Image size 250×250; bone marrow smear
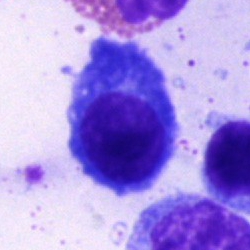Q: What type of cell is this?
A: It is a plasma cell.